Bone marrow smear
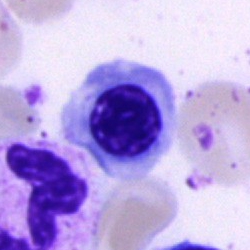 Cell type: normoblast.